Peripheral blood film:
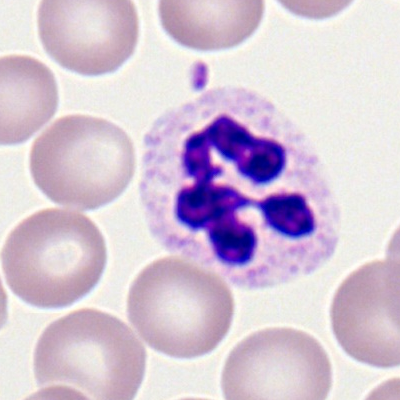 Q: Which cell type is shown here?
A: Polymorphonuclear neutrophil.